100× oil immersion, 14.14 px/µm · peripheral blood film.
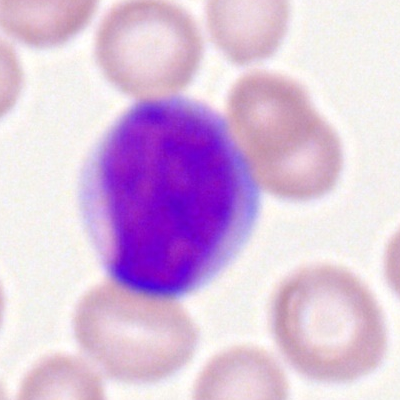
Specimen: peripheral blood film.
Cell: myeloid blast.
Lineage: myeloid.